Cell of interest centered in the field · bone marrow smear
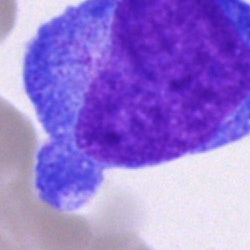 Cell — blast.